Bone marrow smear; single-cell crop:
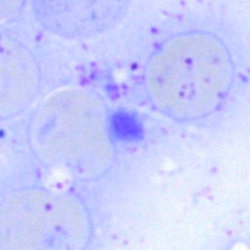
The cell shown is an artifact.